Bone marrow smear — 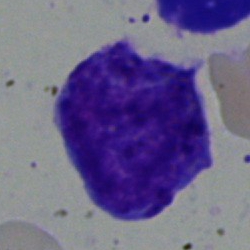 Morphology consistent with a blast.